Bone marrow smear
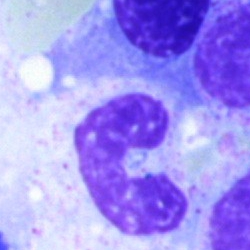The morphological class is stab cell.